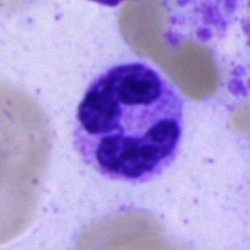Q: Which cell type is shown here?
A: A polymorphonuclear neutrophil.